Bone marrow smear
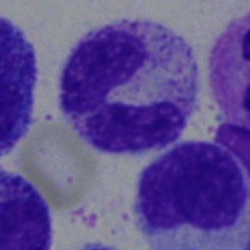
Segmented neutrophil.